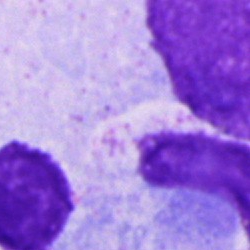
This is an artefact.